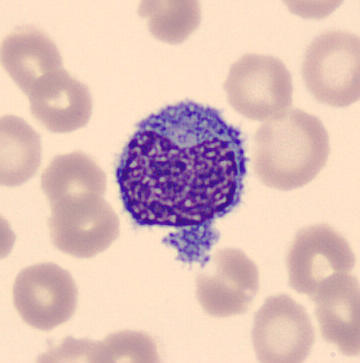

A monocyte.

Peripheral blood smear.